Peripheral blood smear. Romanowsky-type stain: 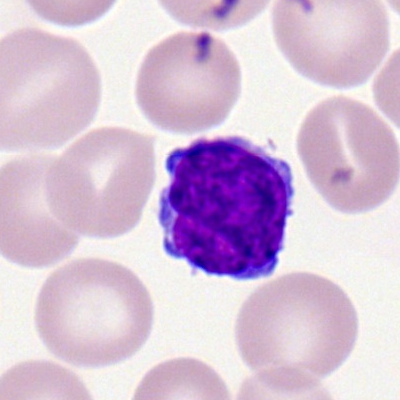 Specimen: peripheral blood film.
Classification: typical lymphocyte.
Lineage: lymphoid.